Bone marrow aspirate smear — 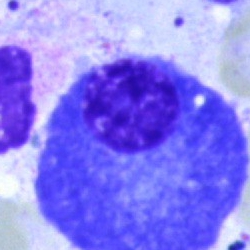Specimen: bone marrow aspirate smear.
Morphological class: plasmacyte.